Peripheral blood film
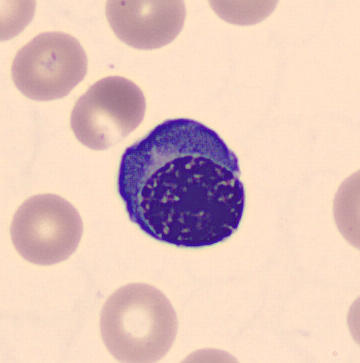 Showing a nucleated red cell.